Bone marrow smear — 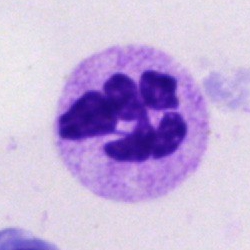 {"cell_type": "segmented neutrophil"}